250×250 px; bone marrow smear.
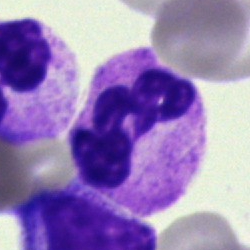Q: Which cell type is shown here?
A: This is a segmented neutrophil.